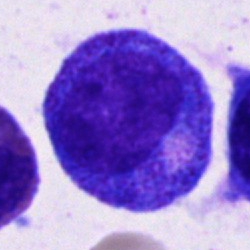
Morphological class: promyelocyte.